Bone marrow aspirate smear: 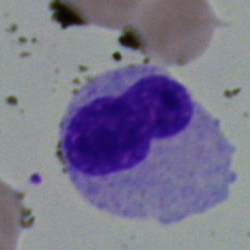
Cell type: neutrophil (band).